100× oil immersion; peripheral blood smear — 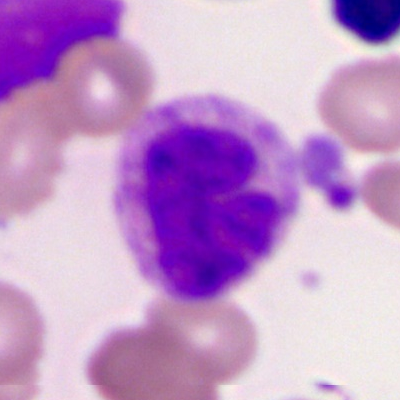 This is a band-form neutrophil.